Bone marrow aspirate smear
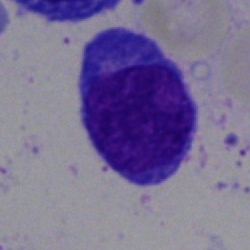Impression — lymphocyte.